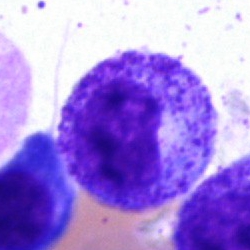 Promyelocyte.